Bone marrow smear
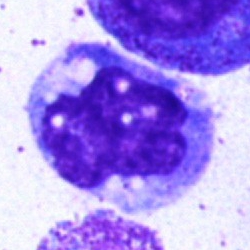 Specimen: bone marrow aspirate smear.
Cell type: monocyte.
Lineage: myeloid.